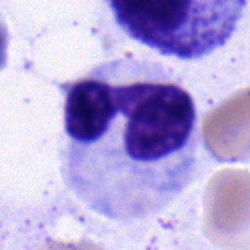

Morphology → polymorphonuclear neutrophil.